Bone marrow aspirate smear:
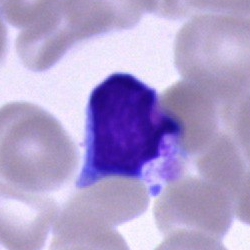
A lymphocyte.